Bone marrow aspirate smear; Pappenheim-stained:
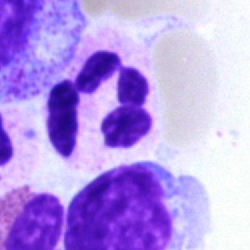

Segmented neutrophil.